Bone marrow aspirate smear:
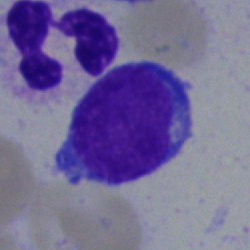
Morphological class = lymphocyte.